Bone marrow smear — 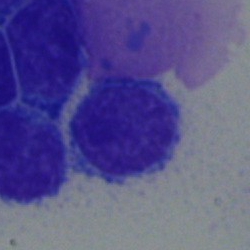

{"cell_type": "lymphocyte", "lineage": "lymphoid"}